Bone marrow smear
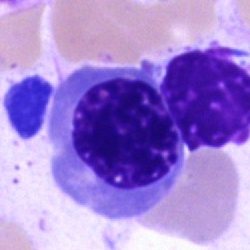 Q: Which cell type is shown here?
A: It is a normoblast.